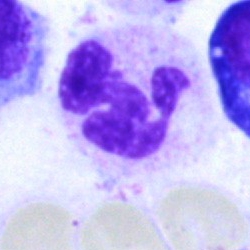

Impression — neutrophil (segmented).